Bone marrow smear — 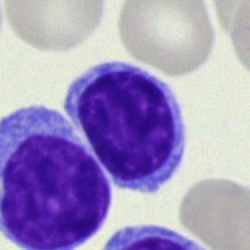

Morphology — lymphocyte.